May-Grünwald-Giemsa stain · image size 250×250 · bone marrow aspirate smear: 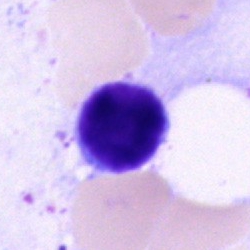 Morphological class — lymphocyte.